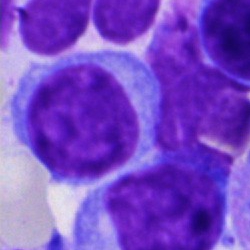A lymphocyte.